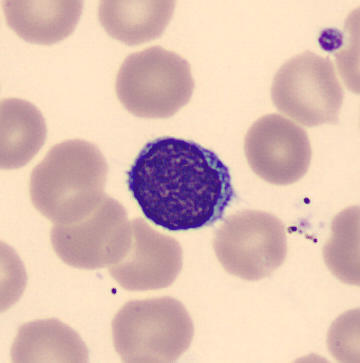

Showing a lymphocyte.
CellaVision DM96. Peripheral blood smear. 360×363 px.